Bone marrow smear
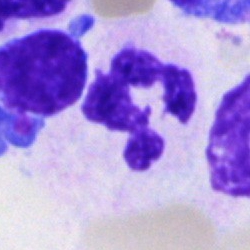Morphology consistent with a neutrophil (segmented).